Bone marrow smear.
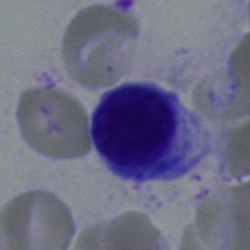

Morphological class: lymphocyte.